Bone marrow aspirate smear. 250 by 250 pixels. 40× objective, oil immersion — 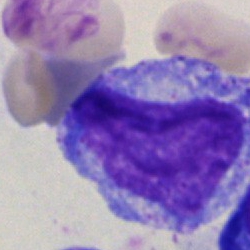The cell shown is a promyelocyte.